Bone marrow smear: 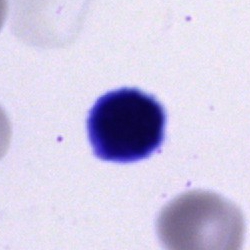Q: What is shown here?
A: It is an artifact.